Bone marrow aspirate smear: 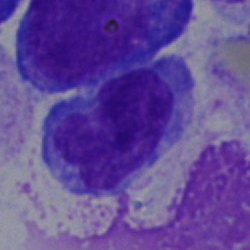This is a lymphocyte.